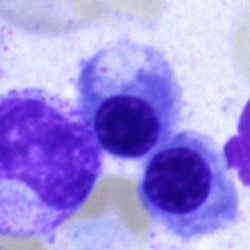A normoblast on a bone marrow smear.